Field centered on one cell · image size 250×250 · bone marrow smear: 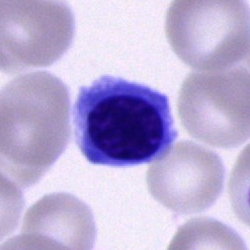
The cell shown is an erythroblast.